Bone marrow aspirate smear.
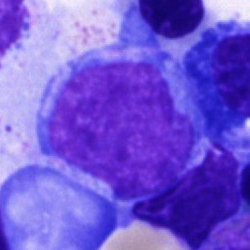

Morphology consistent with a blast.